Bone marrow aspirate smear — 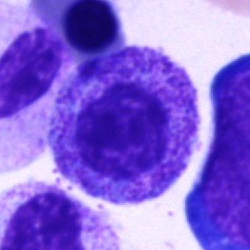 A promyelocyte.